Bone marrow smear: 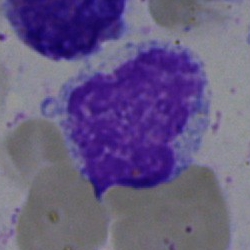
Showing an artefact.